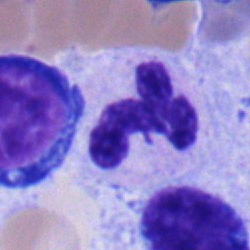 Morphology consistent with a neutrophil (segmented).